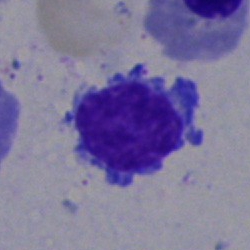Morphological class — lymphocyte.